Bone marrow aspirate smear · 40× objective, oil immersion · cropped around one cell.
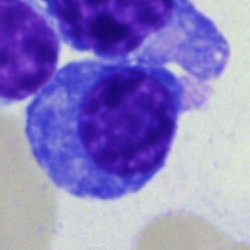
Morphology consistent with a plasmacyte.